Pappenheim-stained · bone marrow smear: 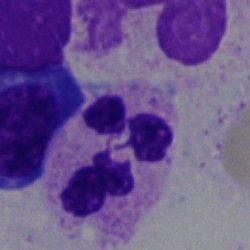

Q: What type of cell is this?
A: This is a neutrophil (segmented).